Peripheral blood smear:
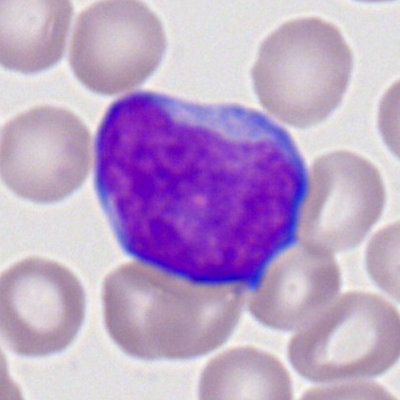

This is a myeloblast.